250 by 250 pixels. Bone marrow aspirate smear
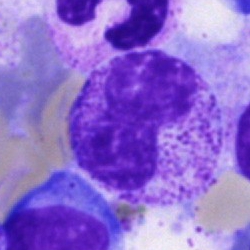
Q: What is shown here?
A: Metamyelocyte.